Bone marrow aspirate smear. 250×250:
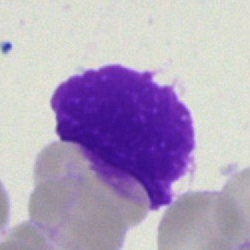

Cell — artefact.